Cell of interest centered in the field; bone marrow aspirate smear.
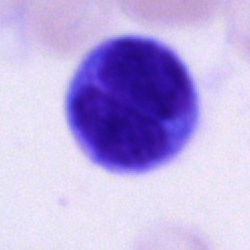 Cell: monocyte.